Bone marrow aspirate smear. Brightfield, 40× oil-immersion objective
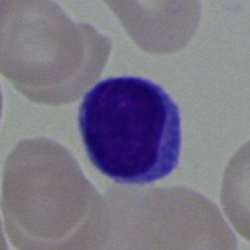
A lymphocyte.